Pappenheim-stained; bone marrow aspirate smear; cell of interest centered in the field
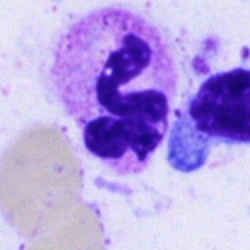 Specimen: bone marrow aspirate smear.
Classification: neutrophil (segmented).